Bone marrow smear:
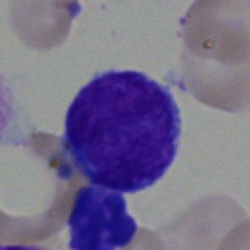 Cell type — lymphocyte.